Brightfield, 40× oil-immersion objective; bone marrow aspirate smear
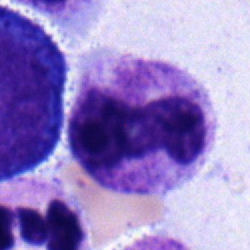 Specimen: bone marrow smear.
Cell: neutrophil (band).
Lineage: myeloid.